Bone marrow aspirate smear: 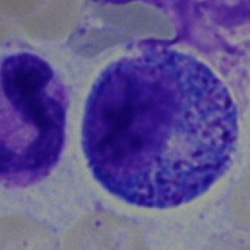Promyelocyte.